Bone marrow smear; 250×250 — 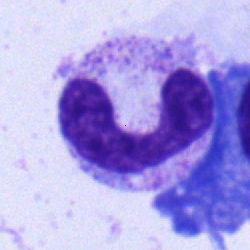 A band-form neutrophil.